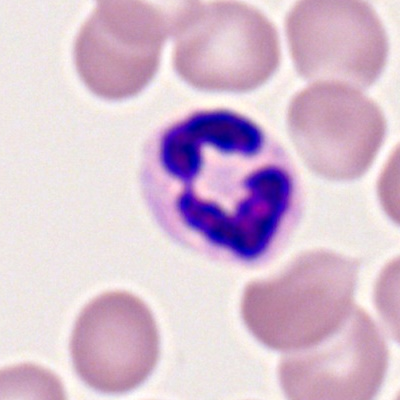
Single-cell crop from a peripheral blood smear: segmented neutrophil.